Bone marrow smear. 250×250 px.
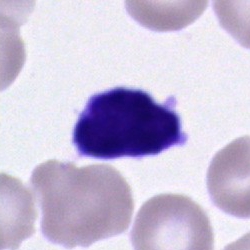
Morphological class: lymphocyte.